Bone marrow aspirate smear. 250 by 250 pixels. Cropped around one cell: 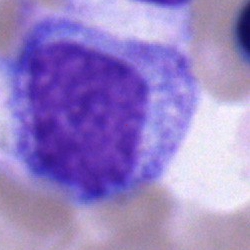
Specimen: bone marrow aspirate smear.
Cell: promyelocyte.